250 by 250 pixels · bone marrow smear: 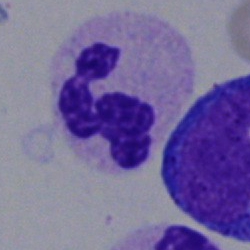 Q: What is shown here?
A: This is a polymorphonuclear neutrophil.